Bone marrow aspirate smear — 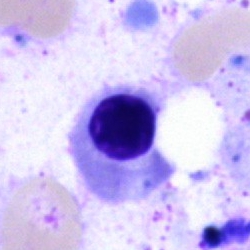The cell shown is an erythroblast.